Bone marrow smear.
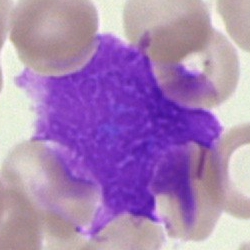
This is an artifact.